Bone marrow smear
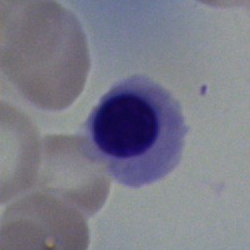Impression → nucleated red blood cell.